Bone marrow smear — 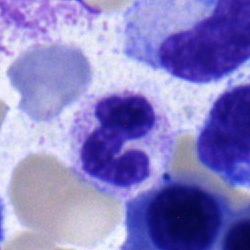

The cell is polymorphonuclear neutrophil.